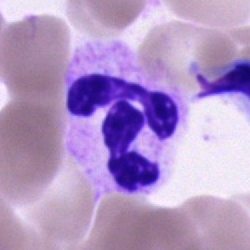

Morphological class — polymorphonuclear neutrophil.